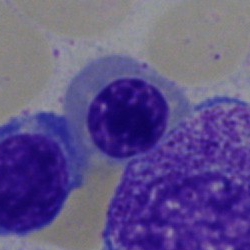
Single-cell crop from a bone marrow smear: normoblast.